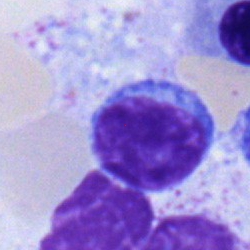
Morphology consistent with a lymphocyte.